Bone marrow smear.
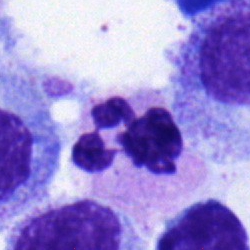 Morphological class = neutrophil (segmented).